Bone marrow aspirate smear · 250×250 px: 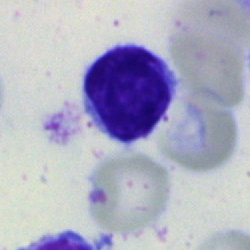Showing a lymphocyte.